250×250 px · brightfield microscopy, 40× oil immersion · bone marrow smear: 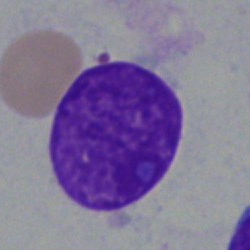
Showing an artifact.